Bone marrow aspirate smear
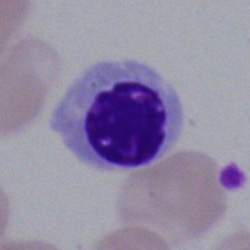

Nucleated red cell.